Bone marrow smear — 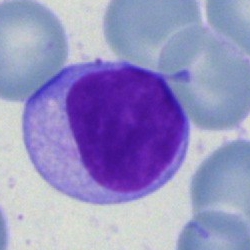Q: What cell is this?
A: Lymphocyte.